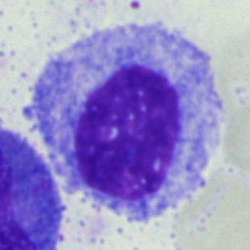Bone marrow smear showing a promyelocyte.